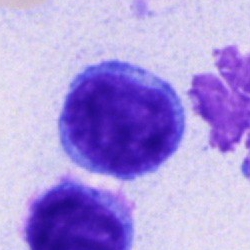 Classification = lymphocyte.